Bone marrow aspirate smear
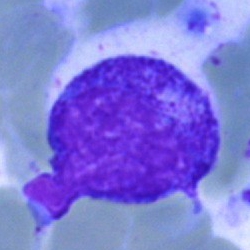 Cell at the center identified as a myelocyte.